Bone marrow aspirate smear.
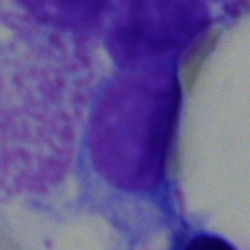
Morphological class = artefact.